Bone marrow aspirate smear. Single-cell crop. Pappenheim-stained.
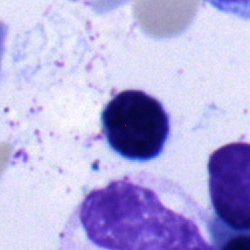

Morphology — nucleated red blood cell.